Single-cell crop. Brightfield, 40× oil-immersion objective. Bone marrow aspirate smear.
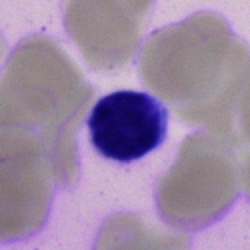 The morphological class is lymphocyte.